Bone marrow smear; 40× oil immersion:
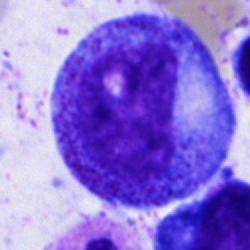
The cell shown is a promyelocyte.